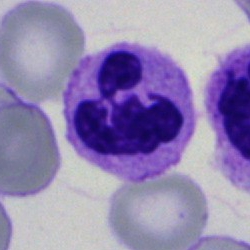

Cell type — polymorphonuclear neutrophil.